Bone marrow aspirate smear · single-cell crop: 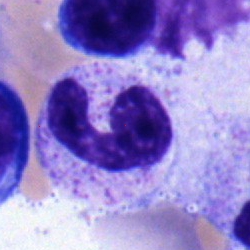
Q: What is the morphological classification of this cell?
A: This is a segmented neutrophil.